Peripheral blood film · image size 360×363.
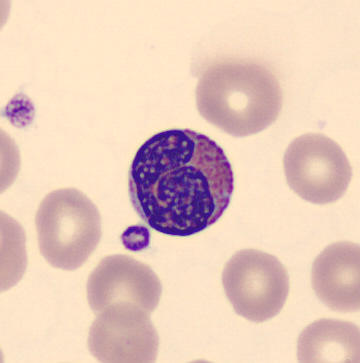Morphological class — eosinophil.